Bone marrow aspirate smear; 40× objective, oil immersion: 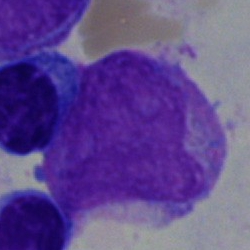
Specimen: bone marrow smear.
Morphological class: promyelocyte.